Bone marrow smear
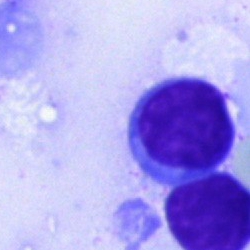The classification is lymphocyte.